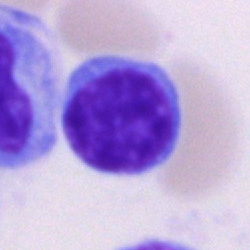 Lymphocyte.